Bone marrow aspirate smear.
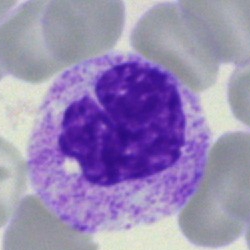

Impression → metamyelocyte.